Bone marrow aspirate smear. 250×250 px
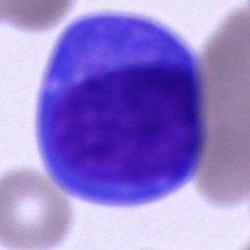 Classification = plasma cell.